Bone marrow aspirate smear — 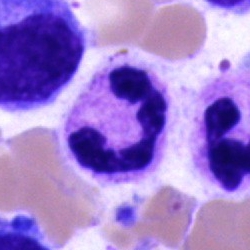

Q: What is the morphological classification of this cell?
A: This is a neutrophil (segmented).